Bone marrow smear: 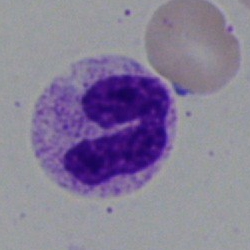Specimen: bone marrow aspirate smear.
Cell type: neutrophil (segmented).
Lineage: myeloid.